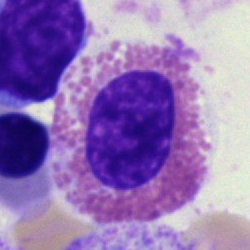

Morphology → eosinophilic granulocyte.